Bone marrow smear
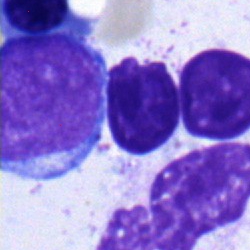
The cell type is blast cell.